Peripheral blood film
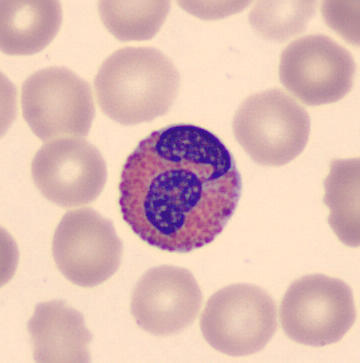 Classification — eosinophilic granulocyte.